40× objective, oil immersion. Bone marrow aspirate smear: 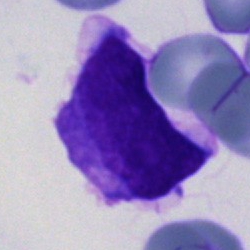 Q: What type of cell is this?
A: A blast cell.